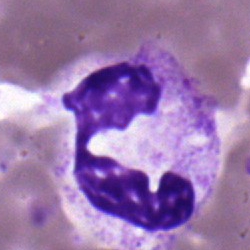Morphology → polymorphonuclear neutrophil.